Peripheral blood smear · 400×400 px.
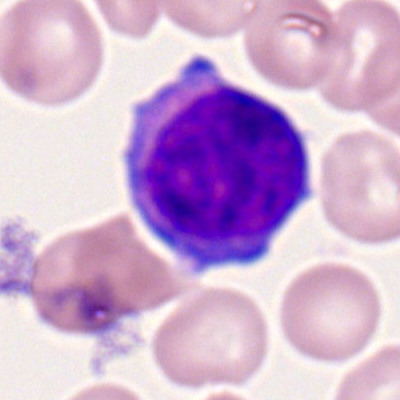
{"cell_type": "myeloid blast"}